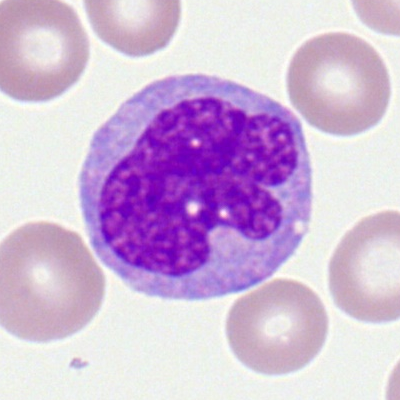A monocyte.